Bone marrow aspirate smear
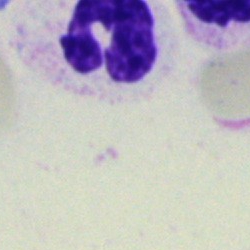
Cell type — artefact.